Bone marrow smear · MGG-stained
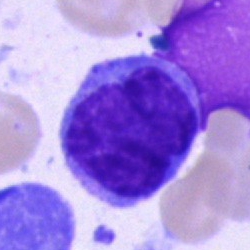

This is a monocyte.